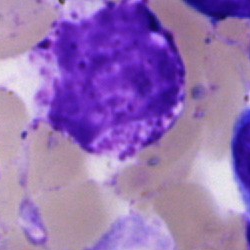

An artefact on a bone marrow smear.